Brightfield, 40× oil-immersion objective. Bone marrow smear. Field centered on one cell.
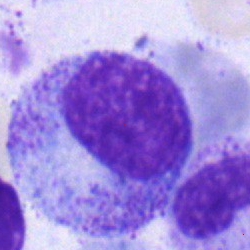 This is a myelocyte.